Cropped around one cell. Bone marrow smear. Image size 250×250:
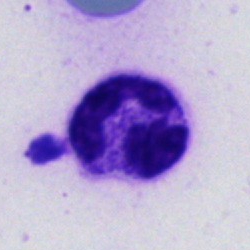This is a segmented neutrophil.